MGG-stained. Bone marrow smear:
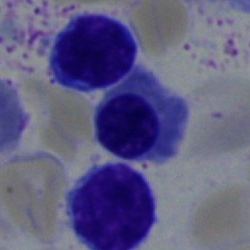

Q: Which cell type is shown here?
A: It is a normoblast.